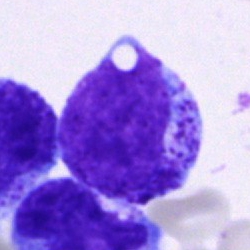

Cell — promyelocyte.